Bone marrow smear · image size 250×250: 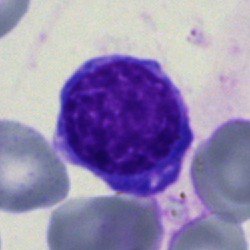
Morphology → nucleated red blood cell.